Peripheral blood film.
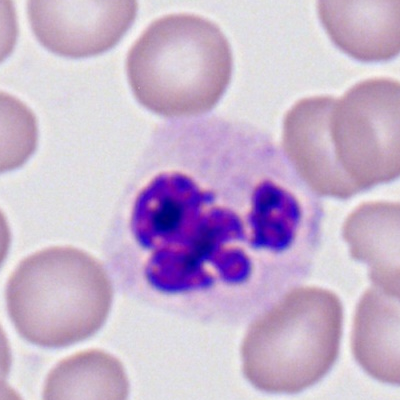 This is a polymorphonuclear neutrophil.